Bone marrow smear · 40× objective, oil immersion · 250 by 250 pixels: 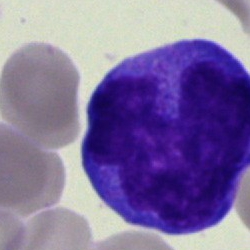

The classification is monocyte.